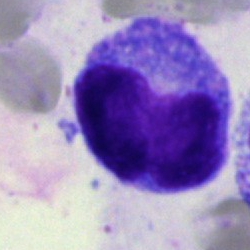 Morphology — promyelocyte.